Bone marrow aspirate smear. 250×250 px — 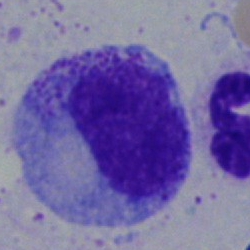 Progranulocyte.